MGG-stained; bone marrow aspirate smear:
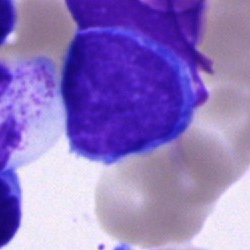

Specimen: bone marrow aspirate smear.
Morphological class: lymphocyte.
Lineage: lymphoid.